Bone marrow smear:
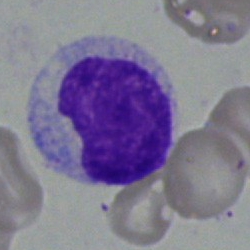{"cell_type": "metamyelocyte"}